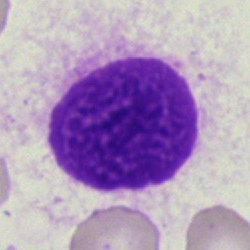

An artifact on a bone marrow smear.